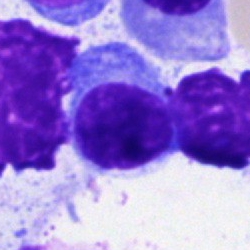

Specimen: bone marrow smear.
Classification: lymphocyte.
Lineage: lymphoid.